Bone marrow aspirate smear.
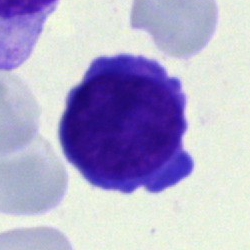

Specimen: bone marrow aspirate smear.
Cell type: lymphocyte.